Cell of interest centered in the field. Bone marrow aspirate smear: 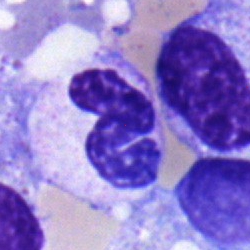 Morphological class = neutrophil (segmented).